Bone marrow smear: 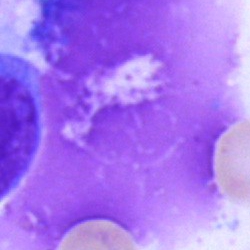 Showing an artifact.